Bone marrow aspirate smear — 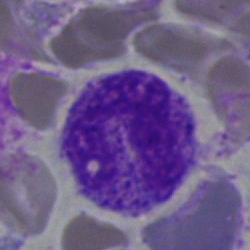

A neutrophil (segmented).